40× objective, oil immersion · bone marrow smear · MGG-stained: 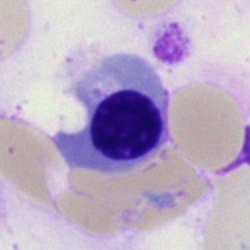

Morphology consistent with a nucleated red blood cell.